Romanowsky-type stain; peripheral blood film — 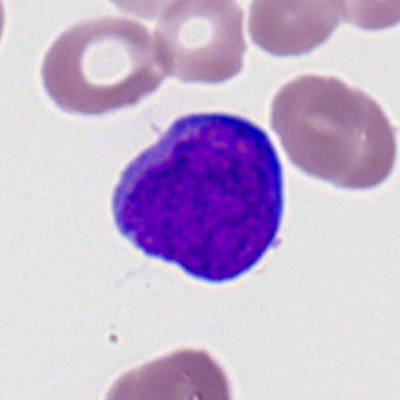Morphological class = myeloblast.